Bone marrow smear · single-cell crop:
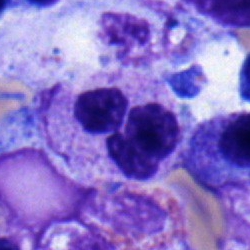Classification — polymorphonuclear neutrophil.